Bone marrow aspirate smear
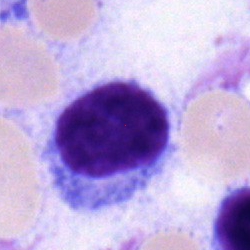Morphology — lymphocyte.